Bone marrow aspirate smear.
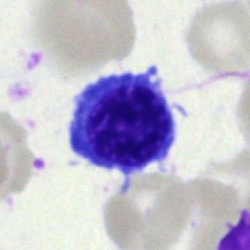

Erythroblast.